Bone marrow smear; 250×250.
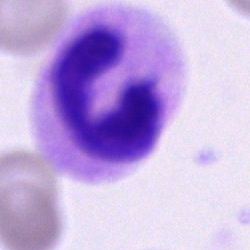

Neutrophil (band).